40× oil immersion; May-Grünwald-Giemsa/Pappenheim stain; bone marrow aspirate smear.
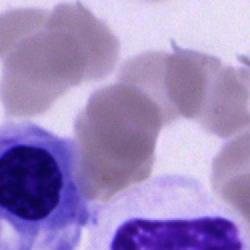 Cell type — normoblast.